Bone marrow aspirate smear. May-Grünwald-Giemsa stain. 40× objective, oil immersion:
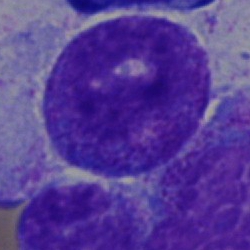

Impression → progranulocyte.